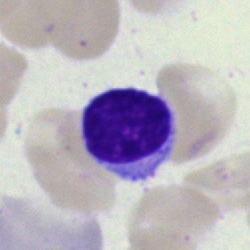

Showing a lymphocyte.